Bone marrow smear: 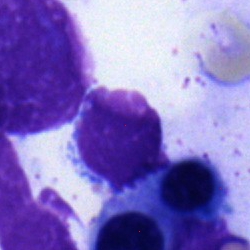

Specimen: bone marrow aspirate smear.
Classification: lymphocyte.